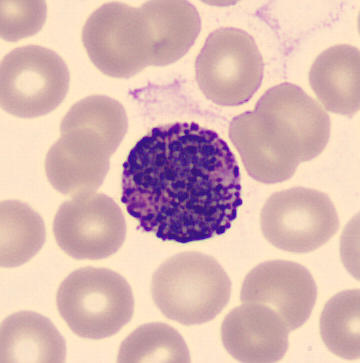 {"cell_type": "basophilic granulocyte", "lineage": "myeloid"}
Acquisition: Peripheral blood smear.